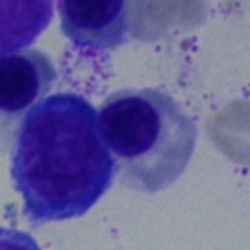

Cell type — normoblast.